40× oil immersion; bone marrow smear
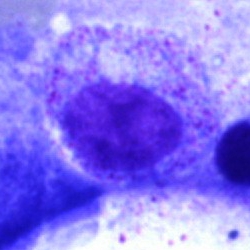

{"cell_type": "promyelocyte", "lineage": "myeloid"}